Field centered on one cell · bone marrow aspirate smear
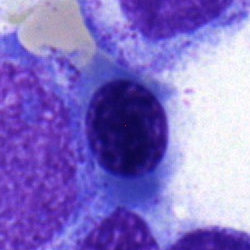Q: Which cell type is shown here?
A: A nucleated red cell.